Bone marrow smear.
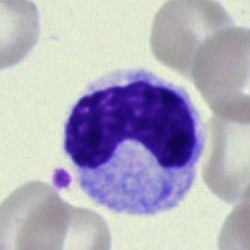
Cell at the center identified as a neutrophil (band).